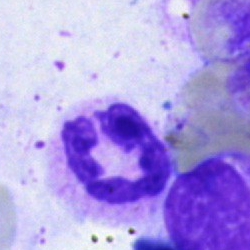 A neutrophil (segmented).